250 by 250 pixels; May-Grünwald-Giemsa/Pappenheim stain; bone marrow aspirate smear:
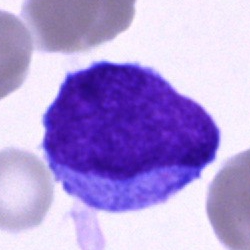

This is a blast cell.